Brightfield microscopy, 40× oil immersion. Bone marrow aspirate smear: 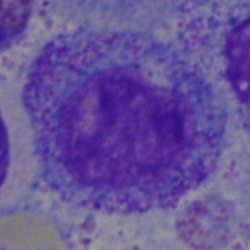 Impression — progranulocyte.